Bone marrow smear.
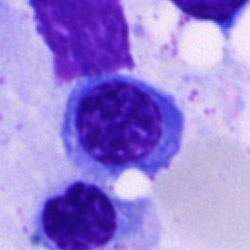 Erythroblast.